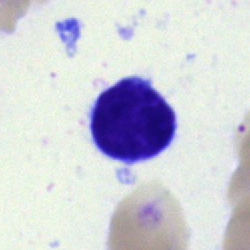
{"cell_type": "lymphocyte", "lineage": "lymphoid"}